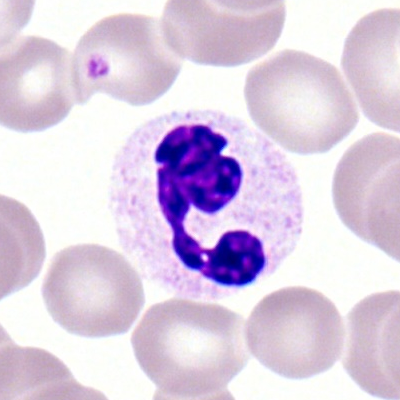 Q: What type of cell is this?
A: Segmented neutrophil.